May-Grünwald-Giemsa/Pappenheim stain; bone marrow aspirate smear: 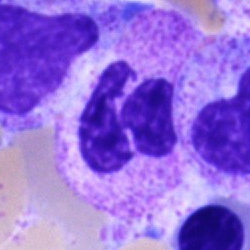
Specimen: bone marrow aspirate smear.
Classification: polymorphonuclear neutrophil.